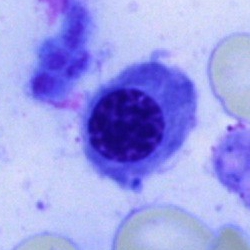
Impression → nucleated red blood cell.